Bone marrow smear. MGG-stained — 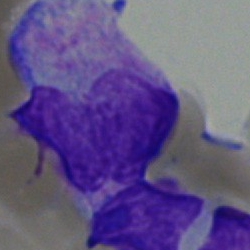Q: Which cell type is shown here?
A: A blast cell.